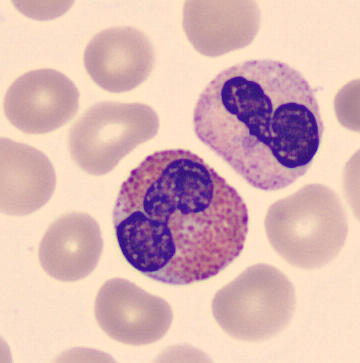 This is an eosinophil.